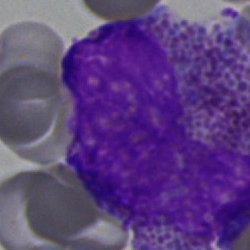Eosinophil.